Bone marrow smear; 40× objective, oil immersion; 250 by 250 pixels: 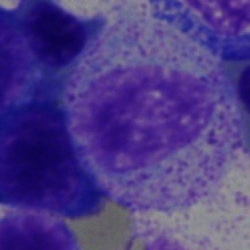 Morphology consistent with a myelocyte.